Bone marrow aspirate smear; May-Grünwald-Giemsa stain:
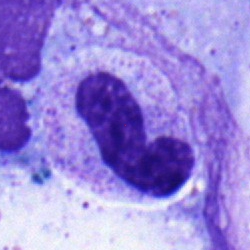 Q: What type of cell is this?
A: It is a neutrophil (band).